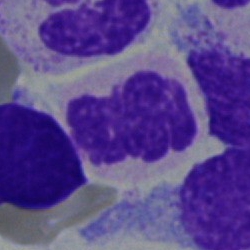 Bone marrow smear showing a segmented neutrophil.